Single-cell crop. Pappenheim-stained. Bone marrow smear: 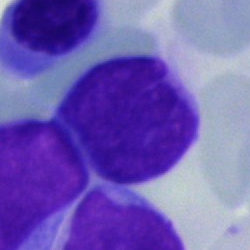
Morphology — blast.